Bone marrow aspirate smear:
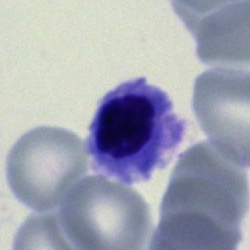Morphology → erythroblast.